Bone marrow aspirate smear — 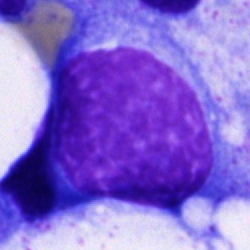Specimen: bone marrow aspirate smear.
Cell: blast.